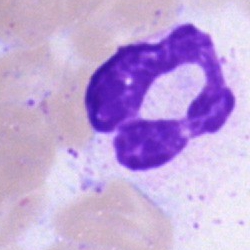Neutrophil (segmented).